Bone marrow smear:
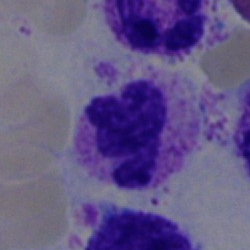

Morphology consistent with a neutrophil (segmented).